Bone marrow aspirate smear — 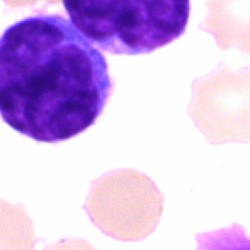 Specimen: bone marrow aspirate smear.
Cell type: lymphocyte.